Brightfield, 40× oil-immersion objective; bone marrow aspirate smear; May-Grünwald-Giemsa/Pappenheim stain
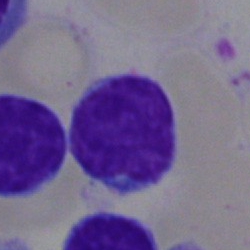
Specimen: bone marrow smear.
Morphological class: lymphocyte.
Lineage: lymphoid.